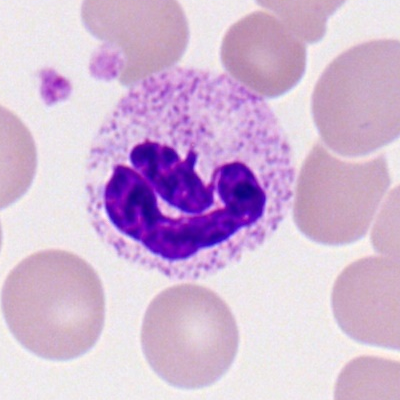Morphology → segmented neutrophil.